Bone marrow smear. 40× objective, oil immersion:
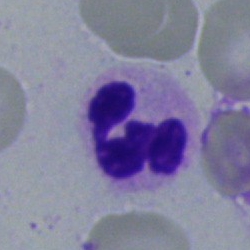
Cell = polymorphonuclear neutrophil.